Bone marrow smear · MGG-stained.
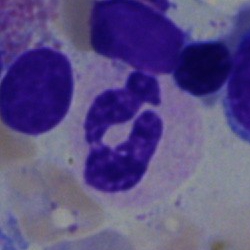Cell at the center identified as a segmented neutrophil.